Bone marrow smear — 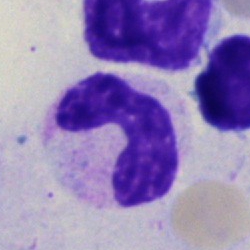Q: Identify the cell.
A: It is a segmented neutrophil.